Bone marrow aspirate smear · cropped around one cell:
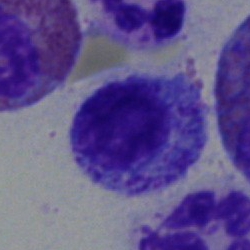
Cell: promyelocyte.